Bone marrow smear. 250×250. Cell of interest centered in the field
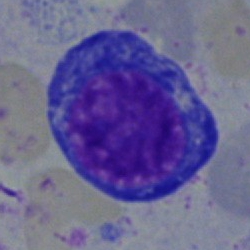Q: What type of cell is this?
A: This is a pronormoblast.